400 by 400 pixels. Peripheral blood film. Field centered on one cell — 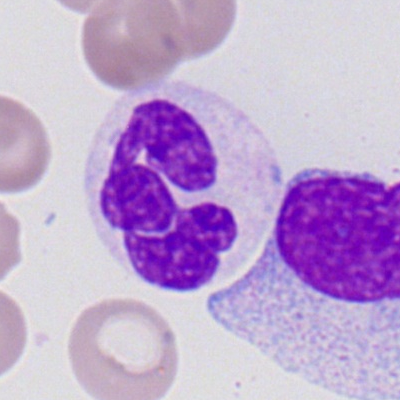 Cell at the center identified as a segmented neutrophil.